Bone marrow aspirate smear · 40× objective, oil immersion: 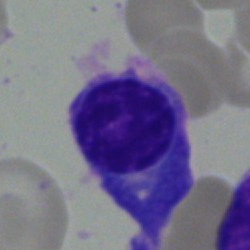
Q: What type of cell is this?
A: A plasma cell.